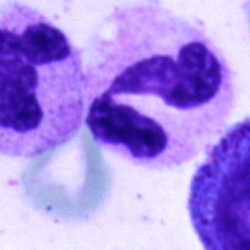Cell type: neutrophil (segmented).